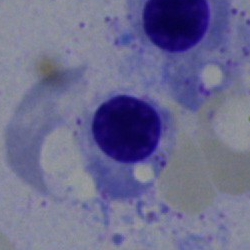
Specimen: bone marrow aspirate smear.
Cell: normoblast.
Lineage: erythroid.